Bone marrow aspirate smear. Field centered on one cell. MGG-stained: 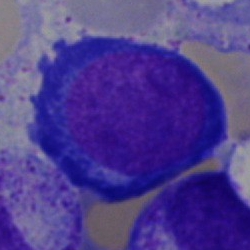 Morphology consistent with a pronormoblast.